Bone marrow smear — 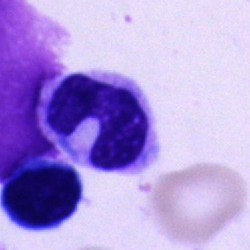 Q: Identify the cell.
A: This is a stab cell.